Bone marrow aspirate smear:
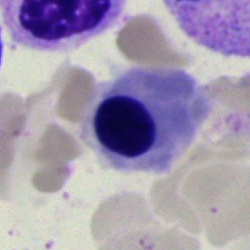Cell = nucleated red blood cell.